Bone marrow aspirate smear:
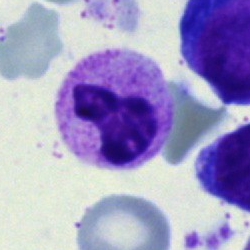 Segmented neutrophil.